Bone marrow aspirate smear:
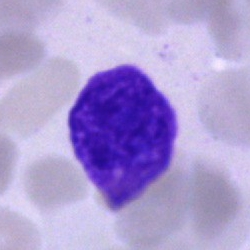
Specimen: bone marrow smear.
Morphological class: artefact.